Brightfield, 40× oil-immersion objective · bone marrow smear · cell of interest centered in the field:
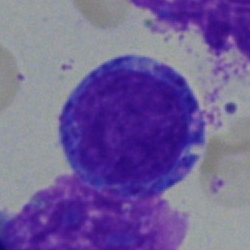
Cell type — promyelocyte.